Bone marrow smear
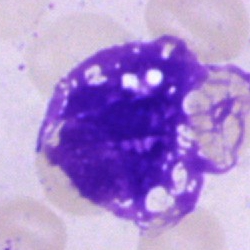Specimen: bone marrow aspirate smear.
Cell type: artefact.